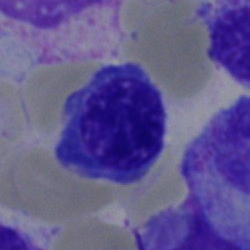 {"cell_type": "nucleated red cell", "lineage": "erythroid"}